Cropped around one cell; 250×250 px; bone marrow aspirate smear: 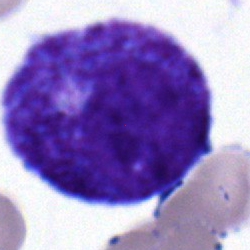A progranulocyte.